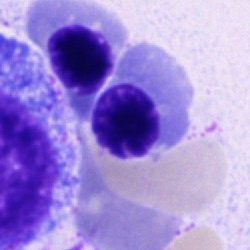
{"cell_type": "normoblast"}